Bone marrow aspirate smear; 250 by 250 pixels: 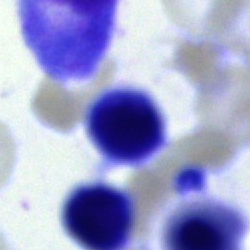 Q: What type of cell is this?
A: This is a lymphocyte.